Bone marrow aspirate smear:
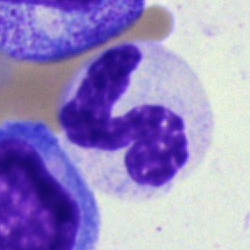Morphological class = segmented neutrophil.